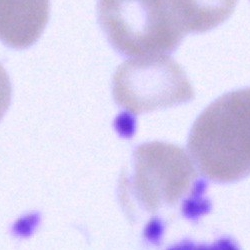
An artefact on a bone marrow smear.